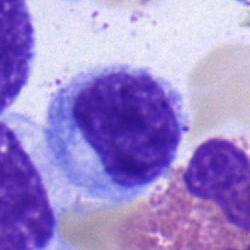Showing a myelocyte.